Pappenheim-stained · bone marrow smear: 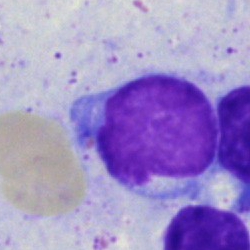
Cell type — lymphocyte.